Bone marrow smear; 250×250; May-Grünwald-Giemsa stain
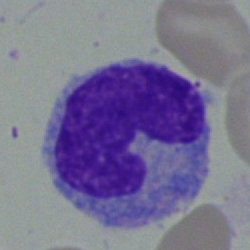The cell type is monocyte.